Bone marrow smear: 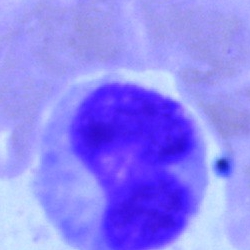This is a monocyte.